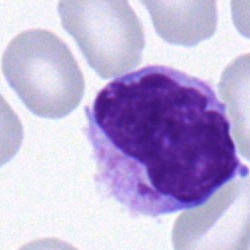

Morphology — metamyelocyte.